Bone marrow smear · 250 by 250 pixels: 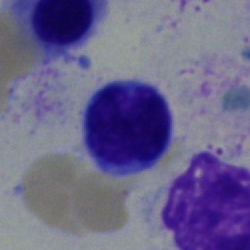The classification is lymphocyte.